Peripheral blood film: 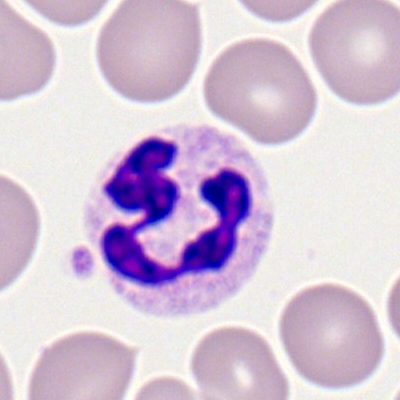 Specimen: peripheral blood smear.
Cell type: polymorphonuclear neutrophil.
Lineage: myeloid.